Peripheral blood smear:
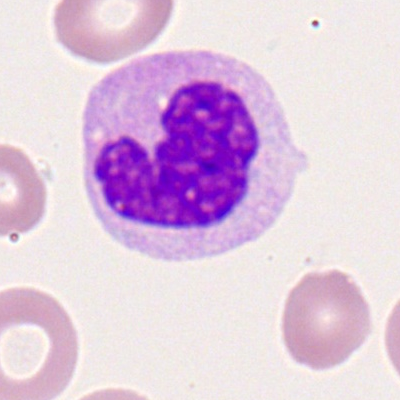

Cell type = monocyte.